Bone marrow smear — 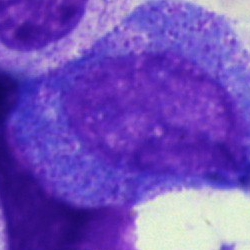 The cell shown is a promyelocyte.